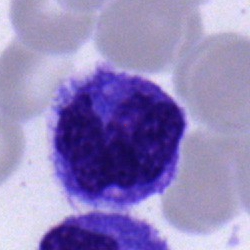The cell shown is a monocyte.